Bone marrow smear.
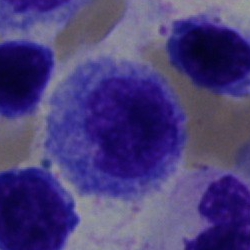
Cell = promyelocyte.